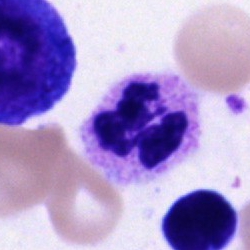Morphology — polymorphonuclear neutrophil.